Bone marrow smear: 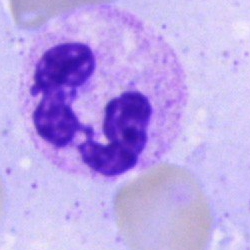 Specimen: bone marrow smear.
Classification: polymorphonuclear neutrophil.